Peripheral blood film: 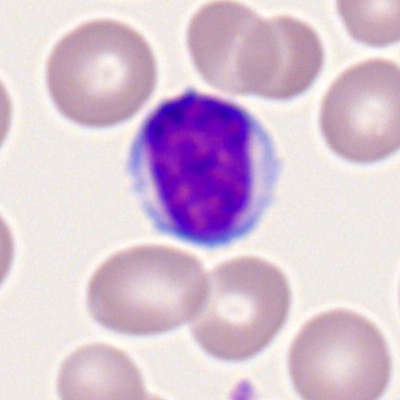 Showing a typical lymphocyte.